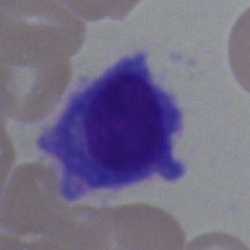Q: Identify the cell.
A: Plasmacyte.